Bone marrow aspirate smear: 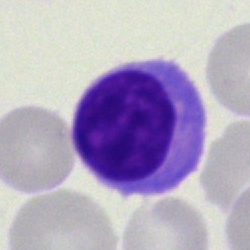Cell at the center identified as a lymphocyte.